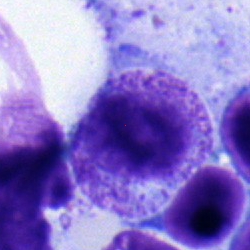 Impression → myelocyte.